Cell of interest centered in the field; peripheral blood smear — 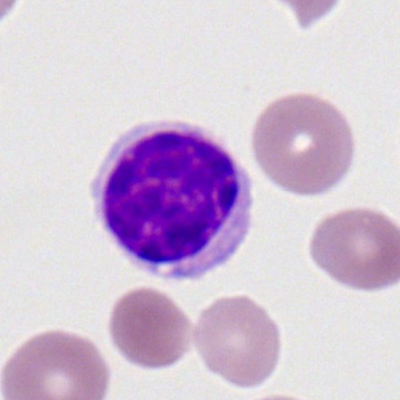 Morphology consistent with a lymphocyte.